Bone marrow smear — 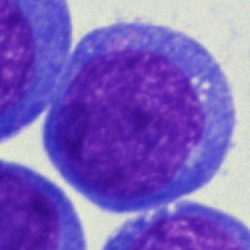 Cell = blast.